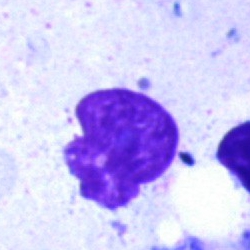

Showing an artefact.